Brightfield, 40× oil-immersion objective; 250×250 px; bone marrow smear:
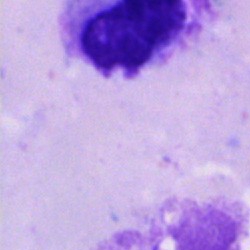Q: What is shown here?
A: Artifact.